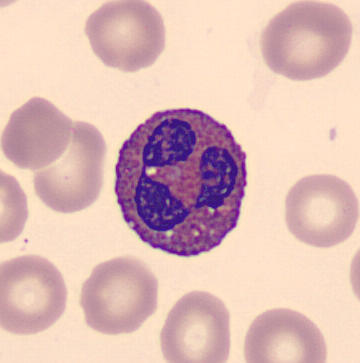 Cell — eosinophilic granulocyte.